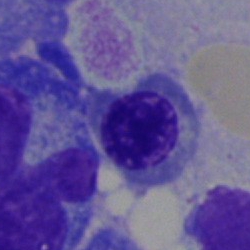

Q: What is shown here?
A: This is a nucleated red cell.